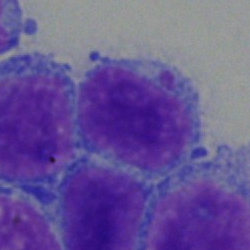Q: What is the morphological classification of this cell?
A: It is a lymphocyte.